Pappenheim-stained; bone marrow smear.
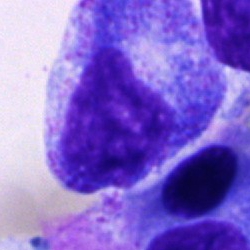Classification = progranulocyte.